Bone marrow aspirate smear
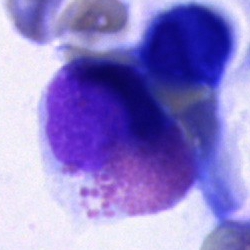

Cell = eosinophil.